Bone marrow aspirate smear; Pappenheim-stained — 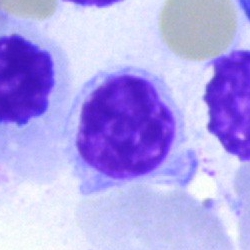
Cell type: lymphocyte.